Bone marrow aspirate smear · cell of interest centered in the field:
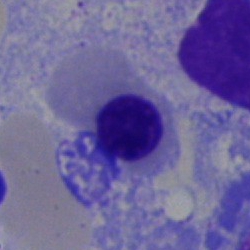

Q: What type of cell is this?
A: This is an erythroblast.